Bone marrow aspirate smear
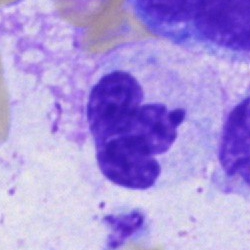
{"cell_type": "polymorphonuclear neutrophil", "lineage": "myeloid"}